Bone marrow smear · Pappenheim-stained.
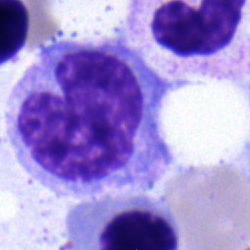Specimen: bone marrow aspirate smear.
Cell type: monocyte.
Lineage: myeloid.